Bone marrow aspirate smear · Pappenheim-stained — 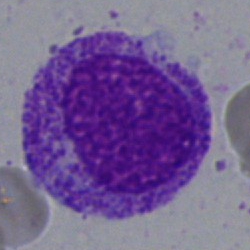Cell: myelocyte.